Bone marrow aspirate smear.
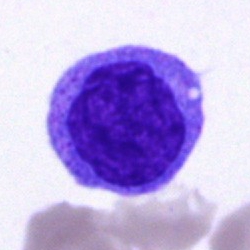
Specimen: bone marrow smear.
Classification: blast.